Bone marrow aspirate smear. Brightfield, 40× oil-immersion objective:
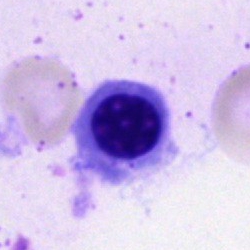 Classification = nucleated red blood cell.